Peripheral blood film. Automated cell imaging (CellaVision DM96). MGG stain.
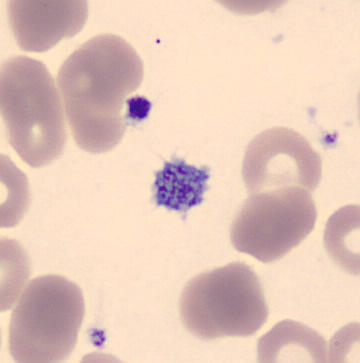

A platelet.